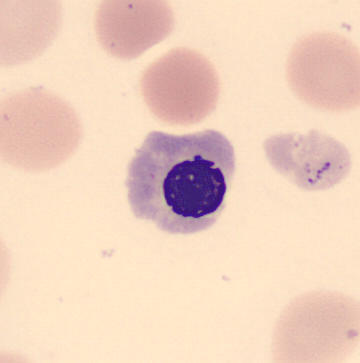
Cell = nucleated red blood cell. May-Grünwald-Giemsa-stained · peripheral blood film.